Bone marrow smear · May-Grünwald-Giemsa/Pappenheim stain
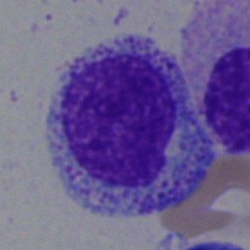 A myelocyte.